Bone marrow smear: 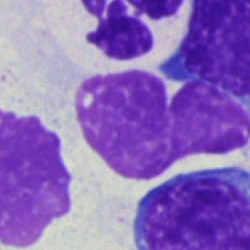

Showing an artefact.